Bone marrow smear:
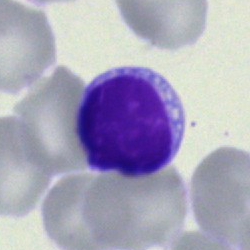 Morphology consistent with a lymphocyte.